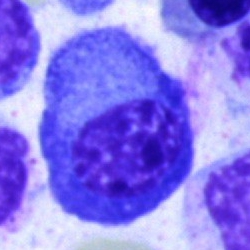

A plasmacyte on a bone marrow smear.